Bone marrow smear — 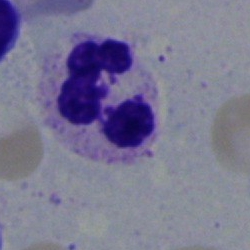

Morphological class = segmented neutrophil.